Bone marrow aspirate smear · MGG-stained — 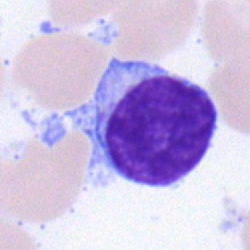Q: Which cell type is shown here?
A: This is a lymphocyte.